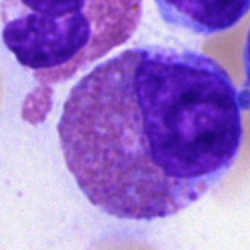

The cell shown is an eosinophil.